Bone marrow smear:
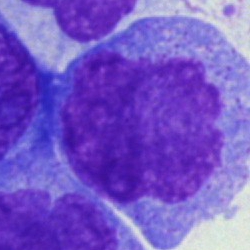

Specimen: bone marrow aspirate smear.
Classification: monocyte.